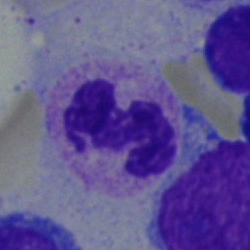
Q: What cell is this?
A: Segmented neutrophil.